Bone marrow aspirate smear — 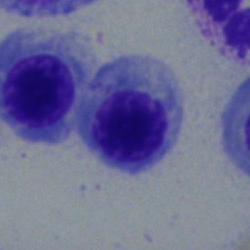

A normoblast.